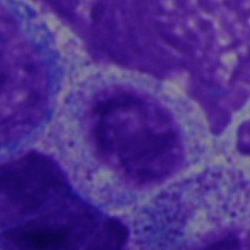

A myelocyte.